Single-cell crop · bone marrow smear · 40× oil immersion
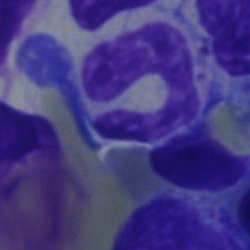Q: Identify the cell.
A: It is a polymorphonuclear neutrophil.